Bone marrow aspirate smear. Brightfield, 40× oil-immersion objective: 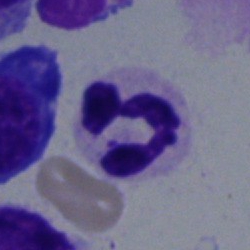
Specimen: bone marrow aspirate smear.
Cell: polymorphonuclear neutrophil.